Bone marrow aspirate smear; May-Grünwald-Giemsa stain.
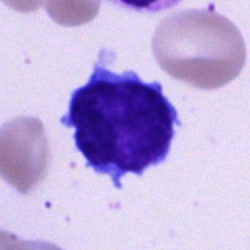
Specimen: bone marrow smear.
Cell type: lymphocyte.